Bone marrow aspirate smear: 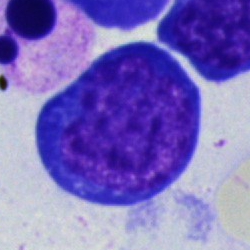 Q: Which cell type is shown here?
A: This is a nucleated red blood cell.